Bone marrow aspirate smear; brightfield, 40× oil-immersion objective; May-Grünwald-Giemsa stain.
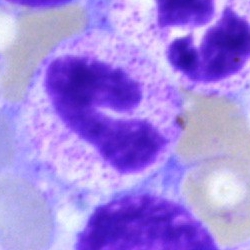 Showing a neutrophil (segmented).